Bone marrow smear; 250×250 px; 40× objective, oil immersion — 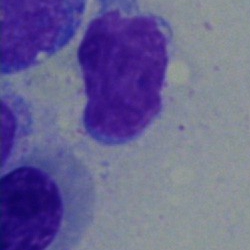

The classification is plasmacyte.